Bone marrow smear; image size 250×250 — 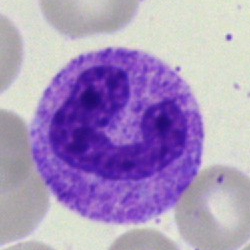 Q: What type of cell is this?
A: This is a neutrophil (band).